Bone marrow smear; May-Grünwald-Giemsa/Pappenheim stain; single-cell crop — 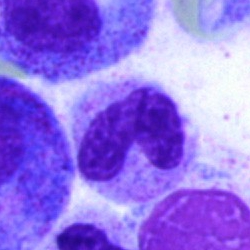

Q: What is the morphological classification of this cell?
A: This is a band-form neutrophil.